Field centered on one cell · 40× objective, oil immersion · bone marrow smear:
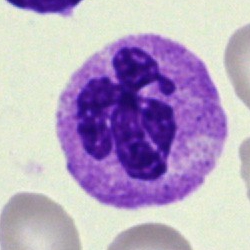

{"cell_type": "neutrophil (segmented)"}